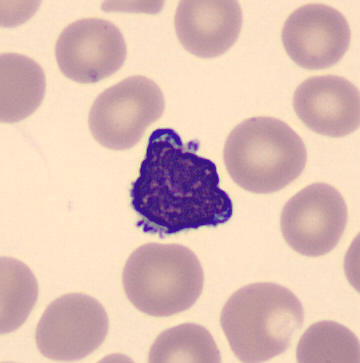 Cell at the center identified as a lymphocyte.